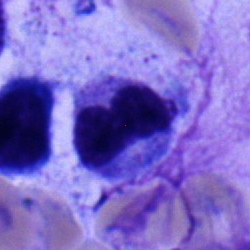
Q: What type of cell is this?
A: It is a stab cell.